Bone marrow aspirate smear.
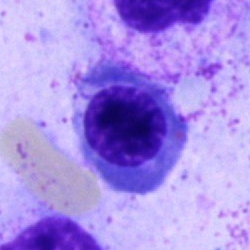 Nucleated red blood cell.